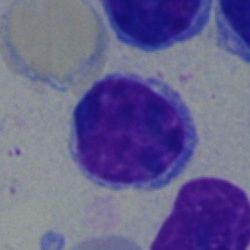 Impression → lymphocyte.